Bone marrow smear
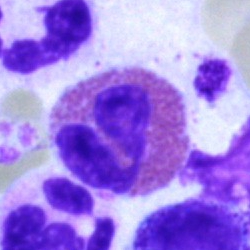
Cell — eosinophil.